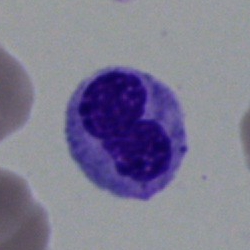Classification = artifact.